Bone marrow smear.
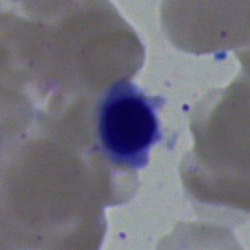
Nucleated red cell.